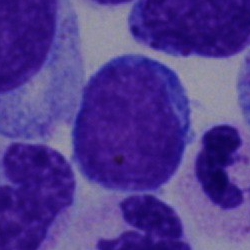 Bone marrow aspirate smear, cell at the center — lymphocyte.